Cell of interest centered in the field. Bone marrow aspirate smear:
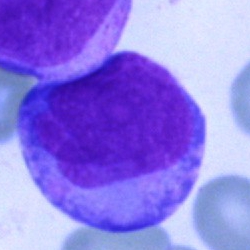 Cell — blast.